250 by 250 pixels; bone marrow smear:
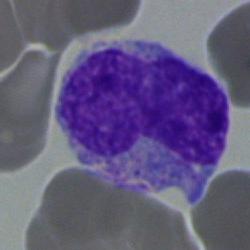 A monocyte.